Bone marrow smear. Pappenheim-stained — 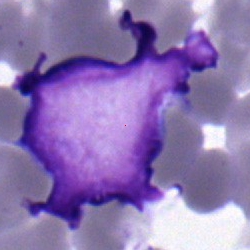
Q: Which cell type is shown here?
A: A lymphocyte.